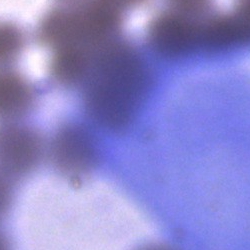

Impression — artefact.